Peripheral blood film: 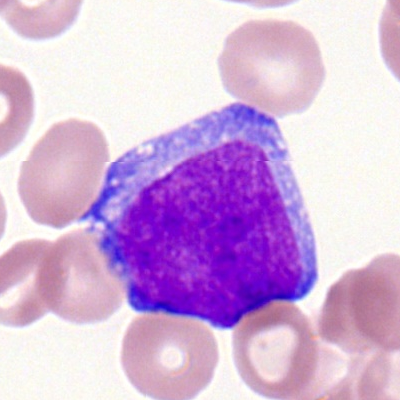Showing a myeloblast.